Bone marrow aspirate smear.
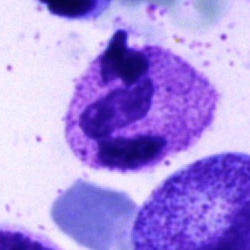

Q: What cell is this?
A: This is a neutrophil (segmented).